Pappenheim-stained; 250×250 px; bone marrow aspirate smear: 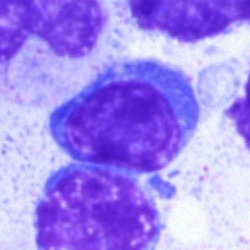
Q: What cell is this?
A: Lymphocyte.